Peripheral blood smear; imaged on a CellaVision DM96 analyser; 360×363.
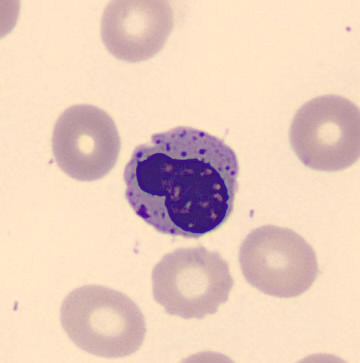

Showing a normoblast.